May-Grünwald-Giemsa/Pappenheim stain; 250×250 px; bone marrow smear.
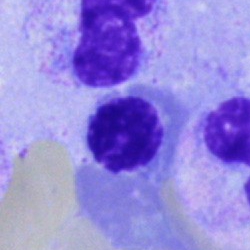Cell type — normoblast.